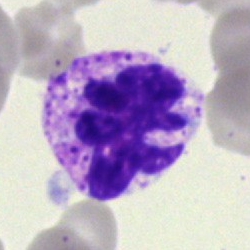This is a basophil.